Peripheral blood smear. 400×400 — 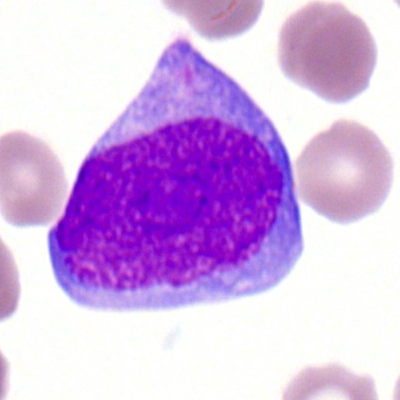This is a myeloid blast.